Bone marrow aspirate smear
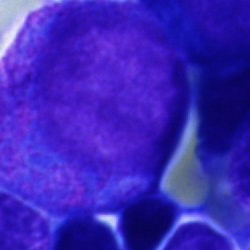

The cell shown is a progranulocyte.